Bone marrow aspirate smear
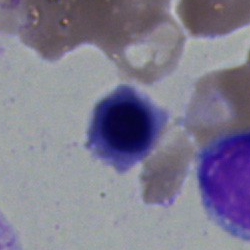 Morphology consistent with a nucleated red blood cell.